Bone marrow aspirate smear · image size 250×250 · 40× objective, oil immersion — 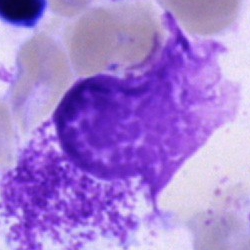

{"cell_type": "artifact"}